Single-cell crop · bone marrow aspirate smear:
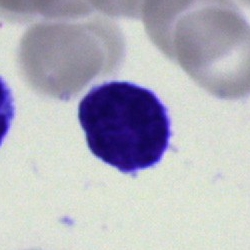
Impression → blast.